Bone marrow aspirate smear — 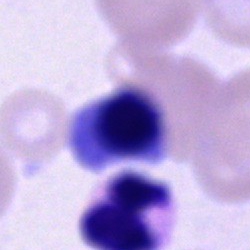

Showing an unidentifiable cell.